Peripheral blood film: 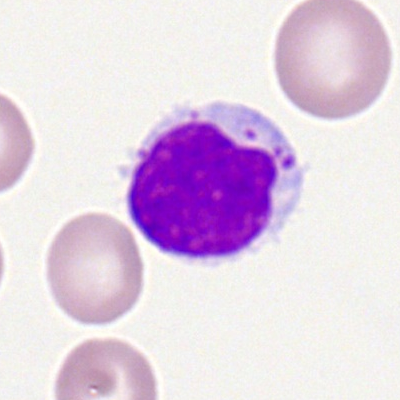 Classification — typical lymphocyte.